Bone marrow aspirate smear; May-Grünwald-Giemsa/Pappenheim stain:
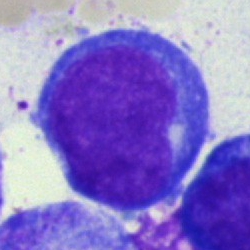

{"cell_type": "pronormoblast"}